Bone marrow smear. MGG-stained:
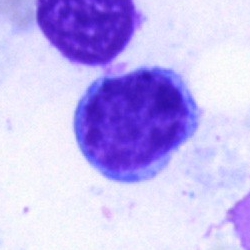 This is a lymphocyte.